Romanowsky-stained; field centered on one cell; peripheral blood smear:
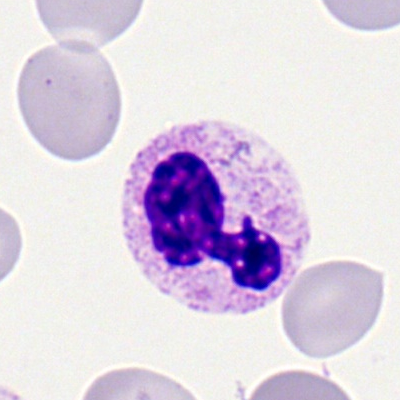{"cell_type": "segmented neutrophil"}